Bone marrow aspirate smear: 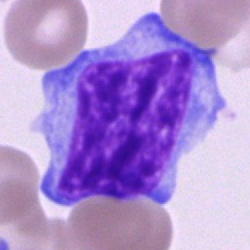 Specimen: bone marrow smear.
Morphological class: blast cell.